Bone marrow aspirate smear
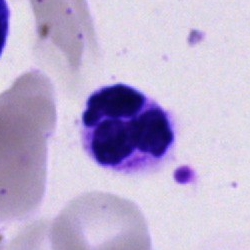 A polymorphonuclear neutrophil.